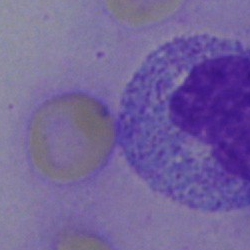Q: What is shown here?
A: It is an artefact.